Bone marrow aspirate smear. Image size 250×250. May-Grünwald-Giemsa stain
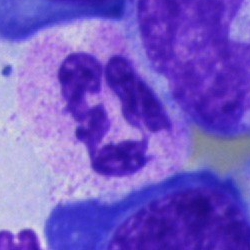Segmented neutrophil.